Bone marrow smear; May-Grünwald-Giemsa/Pappenheim stain: 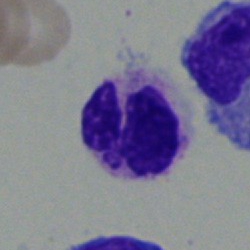 Morphology consistent with a segmented neutrophil.